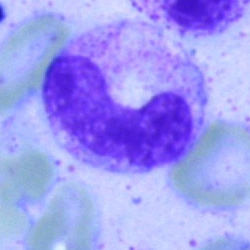This is a band neutrophil.